Brightfield, 40× oil-immersion objective; bone marrow aspirate smear
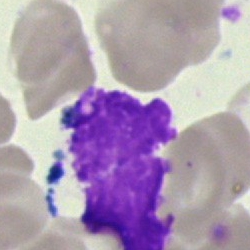
The cell shown is an artifact.